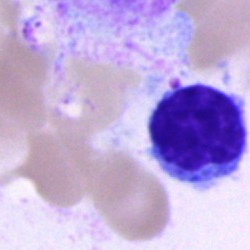Lymphocyte.